Bone marrow aspirate smear:
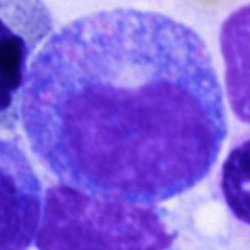 Q: What cell is this?
A: It is a promyelocyte.